Peripheral blood smear. Single-cell crop. Romanowsky-type stain — 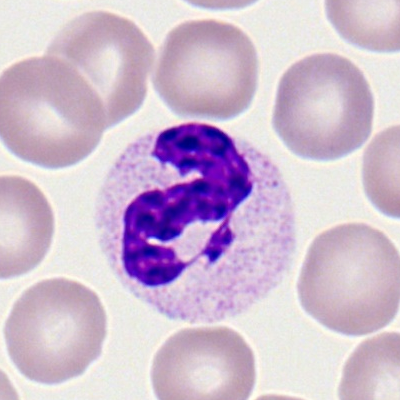

Morphology consistent with a neutrophil (segmented).